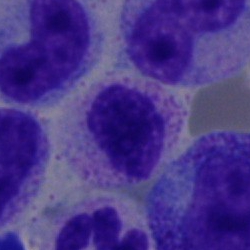
Cell type: myelocyte.